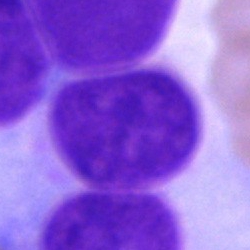Cell type — artefact.